40× objective, oil immersion. May-Grünwald-Giemsa/Pappenheim stain. Bone marrow smear
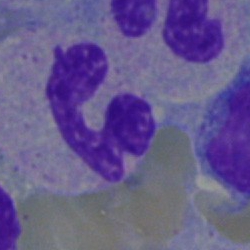

This is a polymorphonuclear neutrophil.